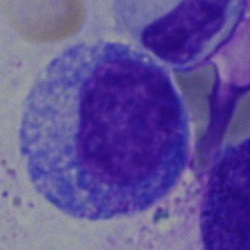
Cell: promyelocyte.